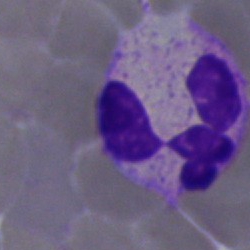
Neutrophil (segmented).